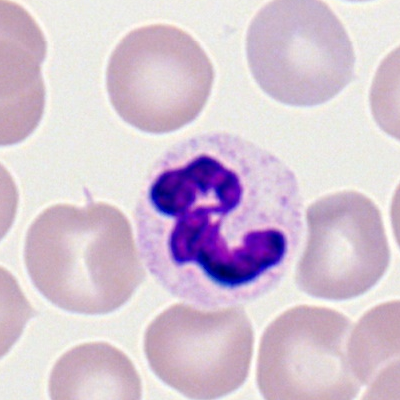
The cell type is segmented neutrophil.